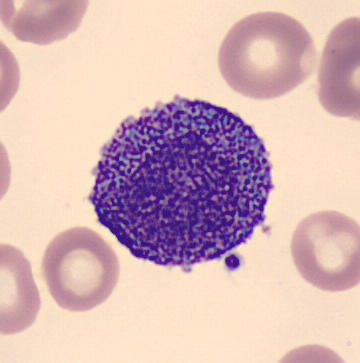
A promyelocyte on a peripheral blood smear.